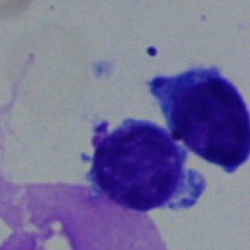
Specimen: bone marrow smear.
Classification: lymphocyte.